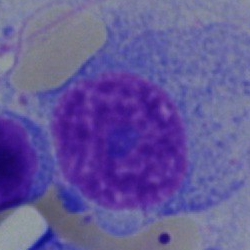 Cell: plasma cell.